Bone marrow aspirate smear.
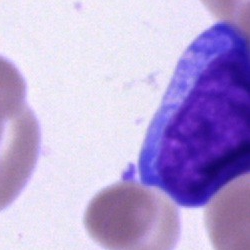

Q: Identify the cell.
A: It is a blast.